Peripheral blood smear; brightfield, 100× oil-immersion objective: 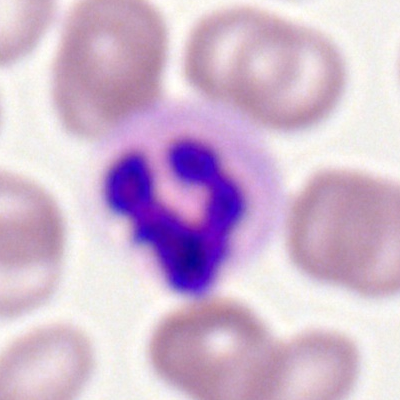
Classification = segmented neutrophil.